Bone marrow smear. 250 by 250 pixels: 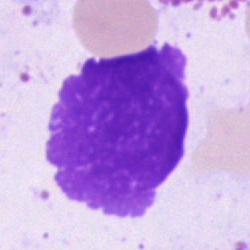Morphology — artefact.